Bone marrow smear.
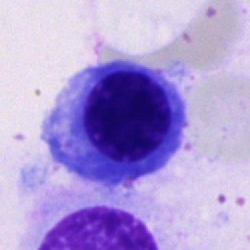

Cell — nucleated red cell.